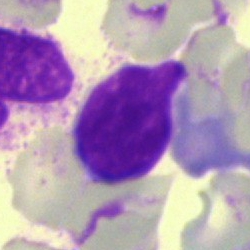Bone marrow aspirate smear, cell at the center — artifact.